Field centered on one cell · bone marrow aspirate smear · brightfield microscopy, 40× oil immersion: 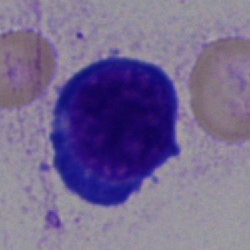
Cell type = nucleated red blood cell.